Cropped around one cell; bone marrow aspirate smear; brightfield, 40× oil-immersion objective: 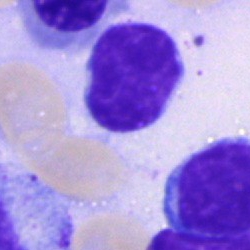
Classification: lymphocyte.